Bone marrow aspirate smear. May-Grünwald-Giemsa/Pappenheim stain: 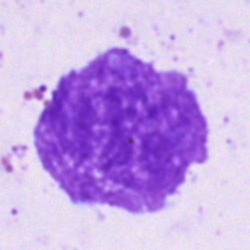

Q: What is shown here?
A: This is an artefact.